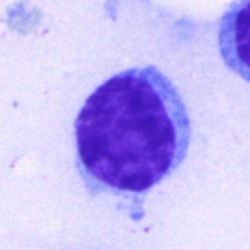Morphology consistent with a lymphocyte.